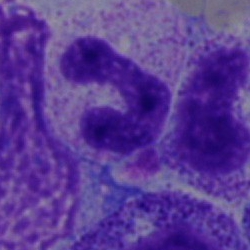
Showing a polymorphonuclear neutrophil.